Bone marrow smear:
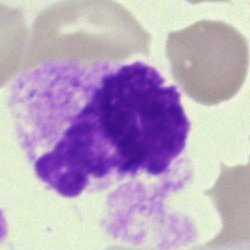

Morphology consistent with an artefact.